Field centered on one cell · 250×250 px · bone marrow smear
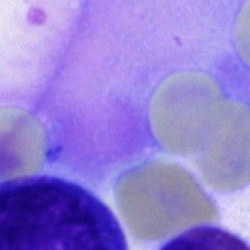

Impression — artefact.